Bone marrow smear
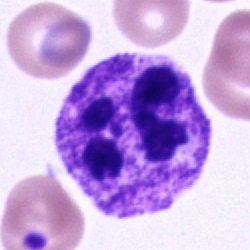 Specimen: bone marrow smear.
Cell type: polymorphonuclear neutrophil.